Bone marrow aspirate smear — 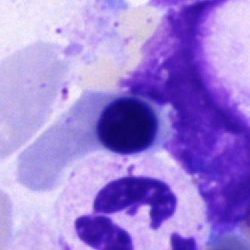{"cell_type": "normoblast"}